Bone marrow aspirate smear.
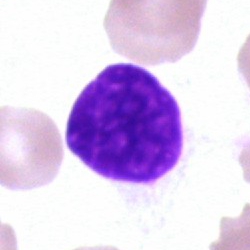

The classification is artefact.